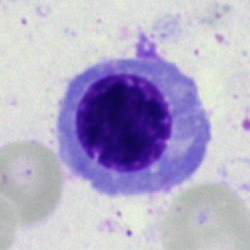 Morphology → normoblast.